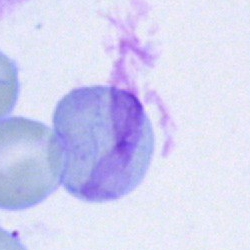 Cell = artefact.